May-Grünwald-Giemsa stain; bone marrow smear.
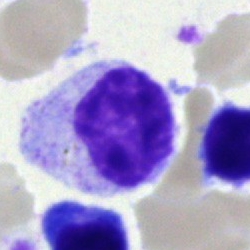Showing a myelocyte.